Bone marrow aspirate smear — 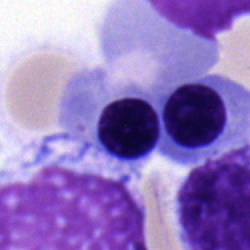

This is a normoblast.